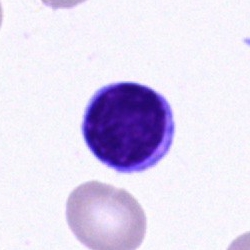This is a lymphocyte.